400 by 400 pixels. Peripheral blood film. Romanowsky stain.
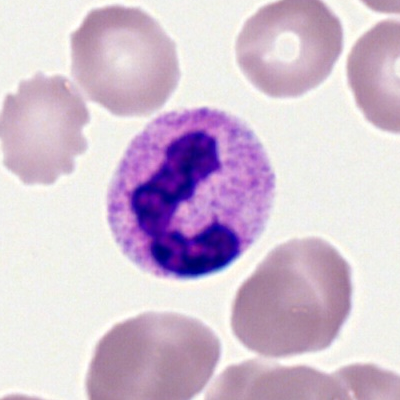

Cell = polymorphonuclear neutrophil.